May-Grünwald-Giemsa stain. Bone marrow smear
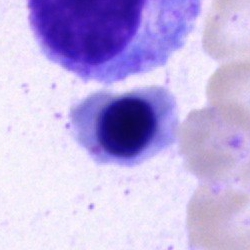

Specimen: bone marrow aspirate smear.
Cell type: erythroblast.